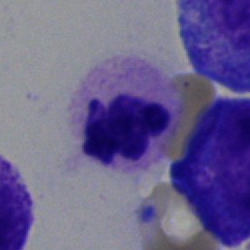
Specimen: bone marrow smear.
Cell type: neutrophil (segmented).
Lineage: myeloid.